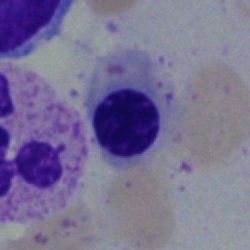 Bone marrow aspirate smear, cell at the center — erythroblast.